May-Grünwald-Giemsa stain. Bone marrow aspirate smear:
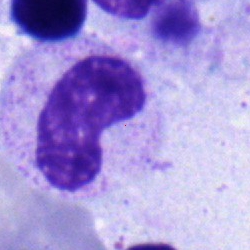
Showing a neutrophil (band).